May-Grünwald-Giemsa/Pappenheim stain · bone marrow aspirate smear
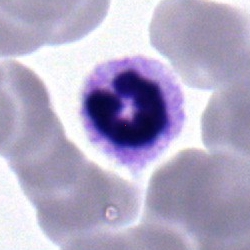
Morphology — segmented neutrophil.